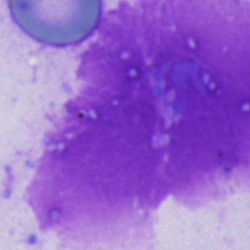Q: What is shown here?
A: Artefact.